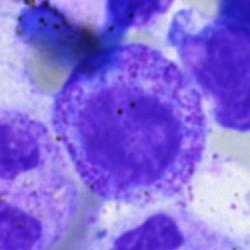

Specimen: bone marrow smear.
Classification: myelocyte.
Lineage: myeloid.